M8 digital microscope (Precipoint), 100× oil immersion; peripheral blood smear: 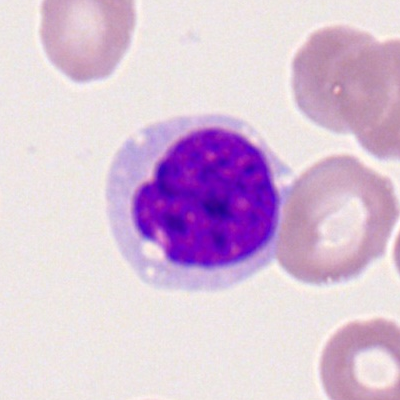{"cell_type": "monocyte", "lineage": "myeloid"}